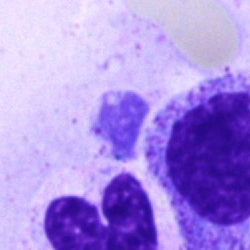

Morphological class: artefact.